M8 digital microscope (Precipoint), 100× oil immersion · peripheral blood film · cropped around one cell: 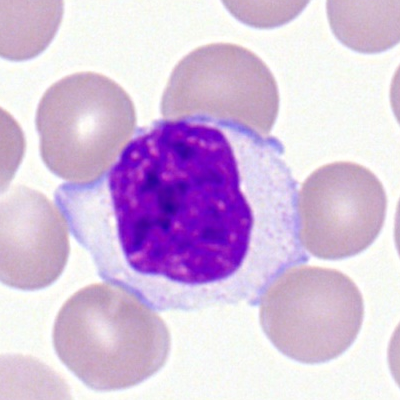

Specimen: peripheral blood film.
Classification: lymphocyte.
Lineage: lymphoid.